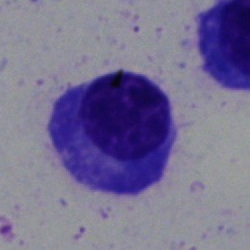 Cell type — plasma cell.